Peripheral blood film; Romanowsky-stained; 400×400
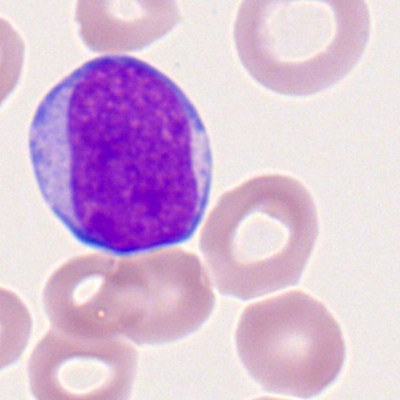
Cell type — myeloblast.